Image size 250×250; bone marrow aspirate smear: 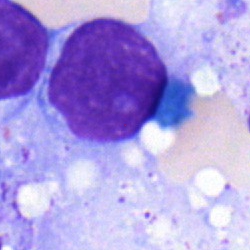

Cell type — lymphocyte.